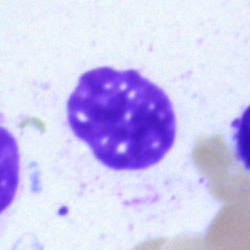

Morphological class: artifact.